Bone marrow smear. Cropped around one cell. May-Grünwald-Giemsa stain:
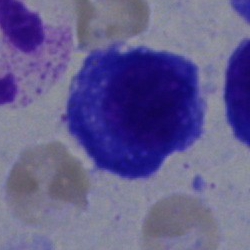
Morphology consistent with a plasma cell.